May-Grünwald-Giemsa/Pappenheim stain; bone marrow aspirate smear: 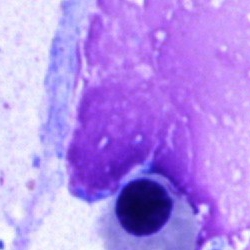Classification: artifact.